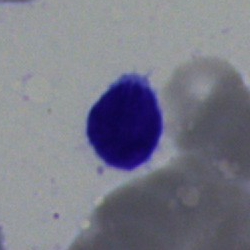Morphology → lymphocyte.